250×250 px. Bone marrow smear. Brightfield, 40× oil-immersion objective — 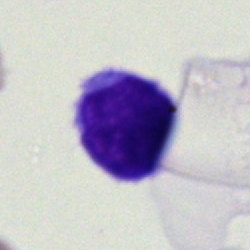 A lymphocyte.